Field centered on one cell. Bone marrow aspirate smear — 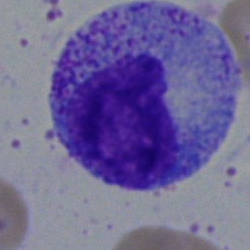
A myelocyte.